Bone marrow aspirate smear
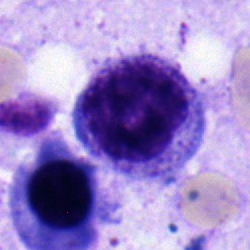 Morphology — myelocyte.